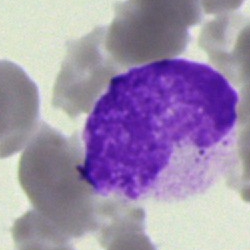

Morphology → artefact.